250×250; bone marrow aspirate smear; 40× oil immersion — 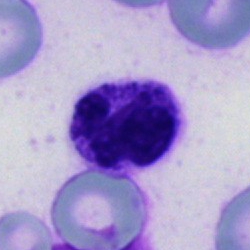Cell type: polymorphonuclear neutrophil.